May-Grünwald-Giemsa/Pappenheim stain. Bone marrow aspirate smear:
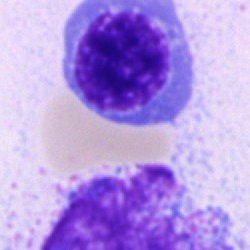
{"cell_type": "normoblast", "lineage": "erythroid"}